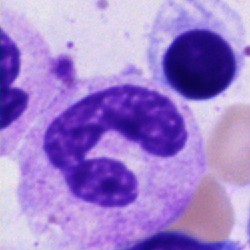
Specimen: bone marrow smear.
Morphological class: neutrophil (segmented).